Bone marrow aspirate smear. Pappenheim-stained — 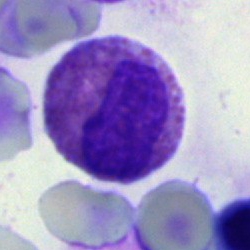
Impression — eosinophilic granulocyte.